40× objective, oil immersion. Bone marrow smear. Single-cell crop
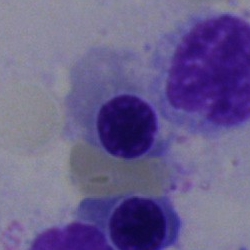Specimen: bone marrow aspirate smear.
Morphological class: nucleated red cell.